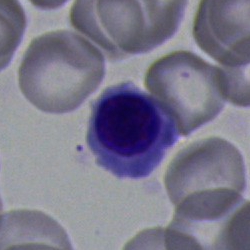
Morphology consistent with a nucleated red cell.